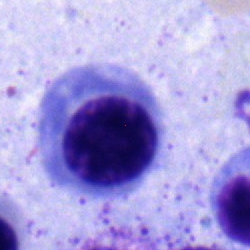
Specimen: bone marrow aspirate smear.
Cell type: nucleated red blood cell.
Lineage: erythroid.